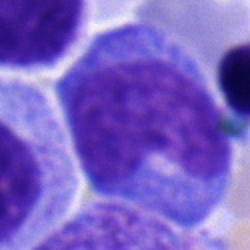
Classification — monocyte.